40× oil immersion; bone marrow smear:
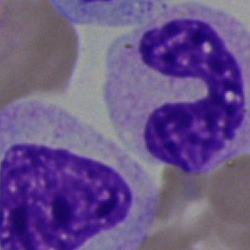

Specimen: bone marrow aspirate smear.
Cell: segmented neutrophil.
Lineage: myeloid.